250×250 px · MGG-stained · bone marrow aspirate smear:
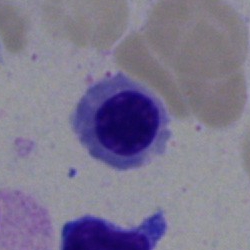Cell at the center identified as a normoblast.